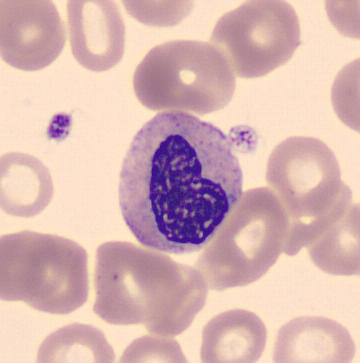 Acquisition: Peripheral blood smear.
Identified as a metamyelocyte.